Bone marrow aspirate smear — 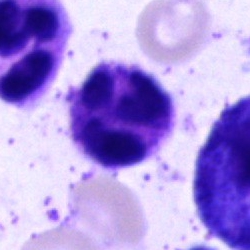 Classification: neutrophil (segmented).